Bone marrow smear · brightfield, 40× oil-immersion objective — 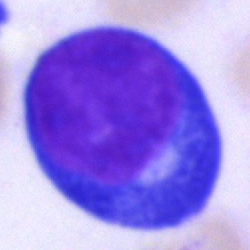
Q: Identify the cell.
A: It is a pronormoblast.